Cell of interest centered in the field; bone marrow smear; Pappenheim-stained — 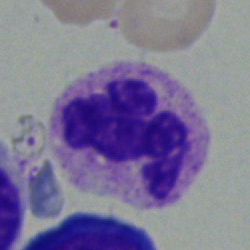
Q: What is shown here?
A: It is a polymorphonuclear neutrophil.